Bone marrow aspirate smear: 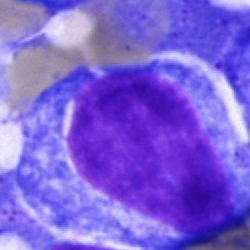
Blast.